Bone marrow aspirate smear. MGG-stained. 40× objective, oil immersion:
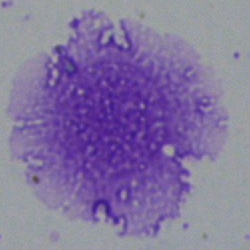

Impression — artifact.